250×250; bone marrow smear; MGG-stained
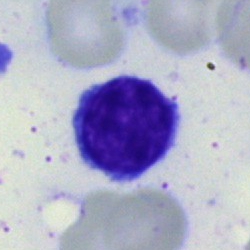
Classification = lymphocyte.